Bone marrow smear.
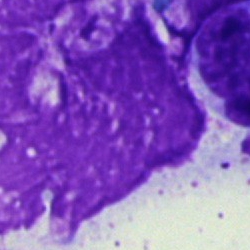
Morphology → artifact.